Bone marrow aspirate smear.
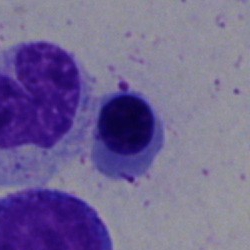Q: Identify the cell.
A: Nucleated red blood cell.